Bone marrow aspirate smear — 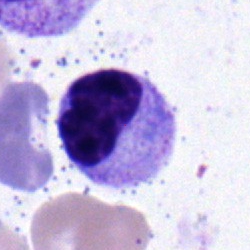Cell type — metamyelocyte.